Brightfield microscopy, 40× oil immersion. Bone marrow aspirate smear:
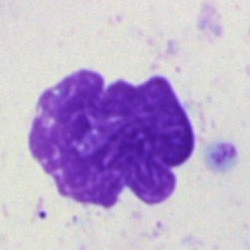
Cell type: artifact.